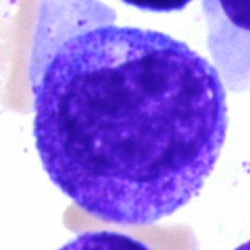Specimen: bone marrow aspirate smear.
Morphological class: progranulocyte.